Bone marrow smear — 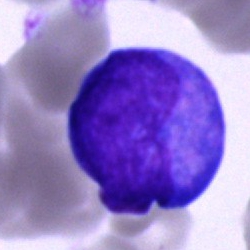
Impression — blast.